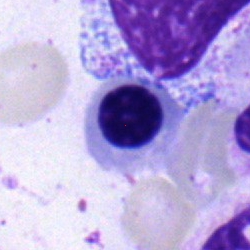Q: Which cell type is shown here?
A: It is a nucleated red cell.